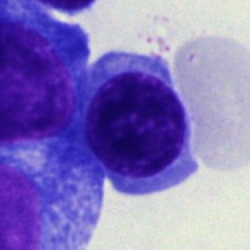 Specimen: bone marrow aspirate smear.
Cell: lymphocyte.
Lineage: lymphoid.